40× objective, oil immersion · bone marrow smear
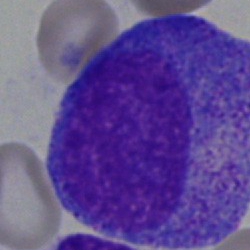
Classification — promyelocyte.